40× objective, oil immersion; bone marrow aspirate smear: 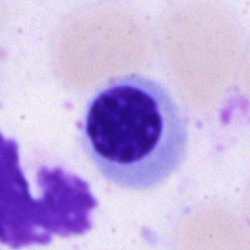

Morphology — normoblast.